Single-cell crop · bone marrow aspirate smear: 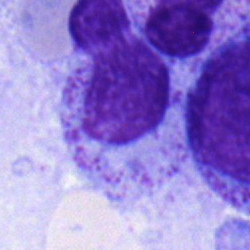 Showing a myelocyte.